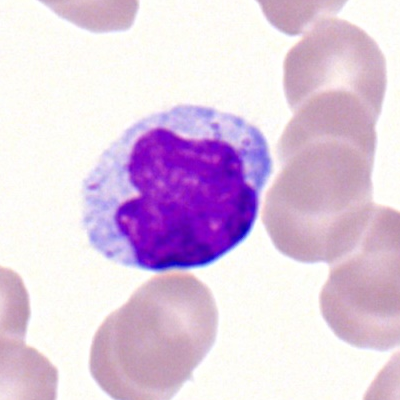Specimen: peripheral blood film.
Cell type: lymphocyte.
Lineage: lymphoid.